Bone marrow smear:
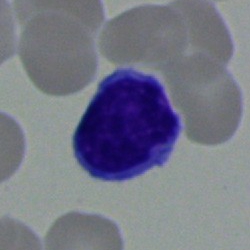

Specimen: bone marrow smear.
Cell: lymphocyte.
Lineage: lymphoid.